Image size 250×250. Field centered on one cell. Bone marrow aspirate smear: 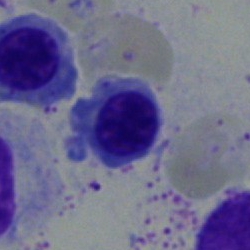

{"cell_type": "erythroblast", "lineage": "erythroid"}